Bone marrow smear — 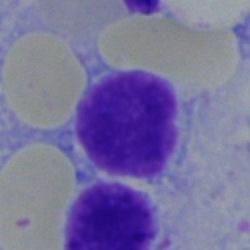
Cell at the center identified as a lymphocyte.